Peripheral blood smear — 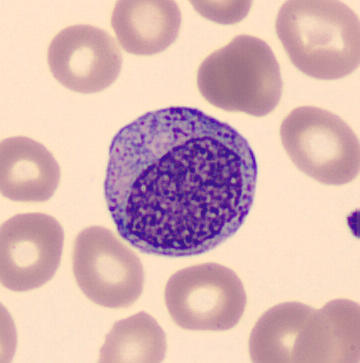 Specimen: peripheral blood film.
Morphological class: promyelocyte.
Lineage: myeloid.